Peripheral blood film:
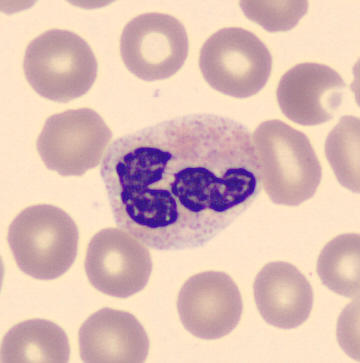 Classification: neutrophil (segmented).